40× objective, oil immersion; bone marrow aspirate smear; cropped around one cell: 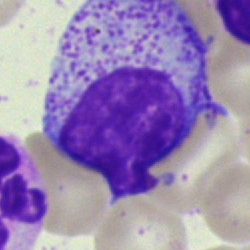 Q: Identify the cell.
A: Myelocyte.